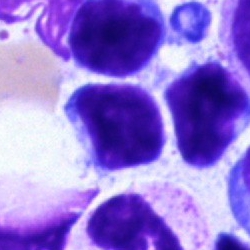A lymphocyte on a bone marrow smear.